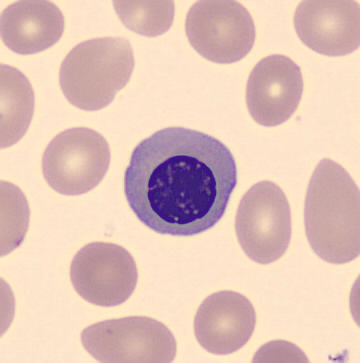Image: Peripheral blood smear.

Classification = erythroblast.